Bone marrow smear. 250×250
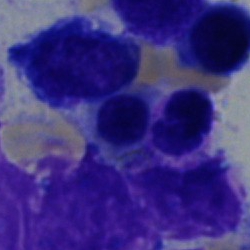 Nucleated red blood cell.